Bone marrow smear — 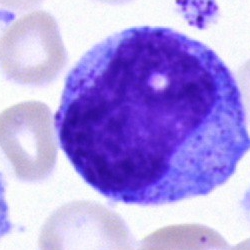Morphology consistent with a progranulocyte.